Bone marrow aspirate smear. Single-cell crop.
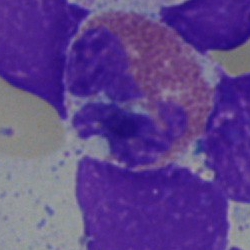 Q: What is shown here?
A: An eosinophil.